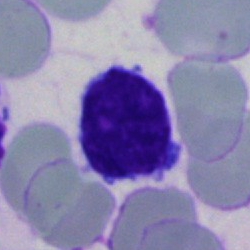Bone marrow aspirate smear, cell at the center — lymphocyte.